Bone marrow smear.
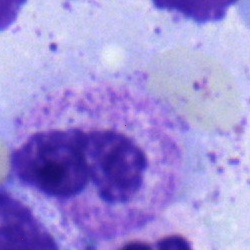 Impression — band-form neutrophil.